Bone marrow aspirate smear · brightfield microscopy, 40× oil immersion · image size 250×250: 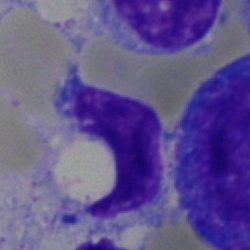
The cell is artifact.